Field centered on one cell · bone marrow smear · 40× objective, oil immersion
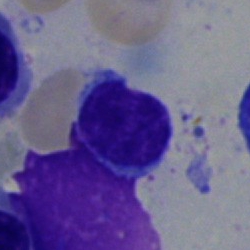Showing a lymphocyte.